250 by 250 pixels; bone marrow smear: 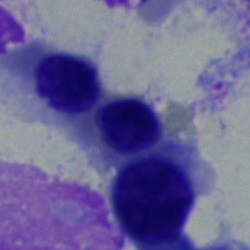
Q: Identify the cell.
A: This is a nucleated red cell.